250×250 px. Bone marrow smear — 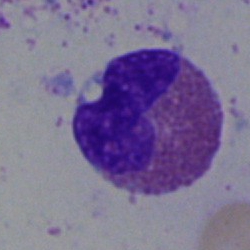{"cell_type": "eosinophil", "lineage": "myeloid"}